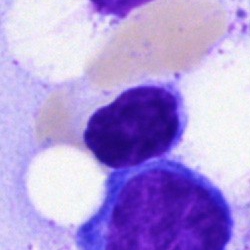

A lymphocyte.